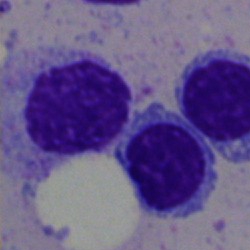 Morphology — lymphocyte.